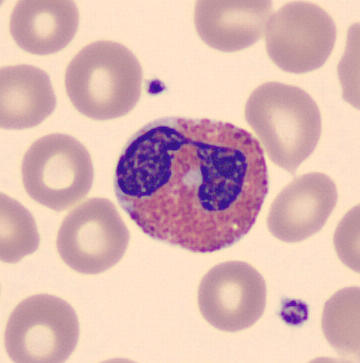
{"cell_type": "eosinophil", "lineage": "myeloid"}

Preparation: Peripheral blood film. Single-cell crop.